Bone marrow aspirate smear:
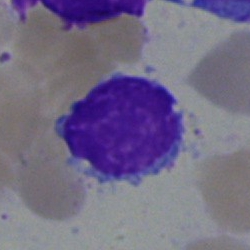
Q: Which cell type is shown here?
A: It is a lymphocyte.